Brightfield, 40× oil-immersion objective · bone marrow aspirate smear:
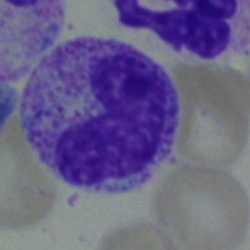Morphology → neutrophil (band).